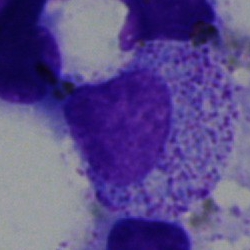

This is a myelocyte.